Bone marrow smear · 250 by 250 pixels.
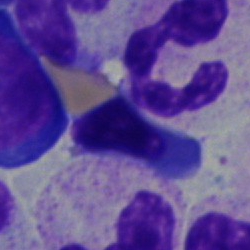Morphology — neutrophil (segmented).